Bone marrow smear · May-Grünwald-Giemsa/Pappenheim stain:
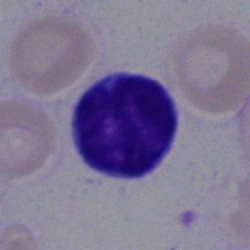

Cell type: lymphocyte.